Bone marrow aspirate smear.
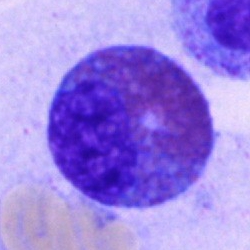An eosinophilic granulocyte.